Bone marrow smear: 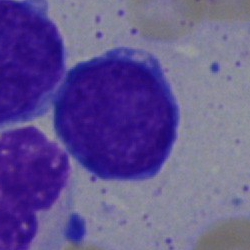
Specimen: bone marrow smear.
Classification: blast.